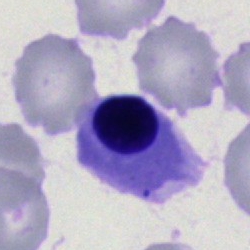The cell type is erythroblast.